Bone marrow aspirate smear; single-cell crop
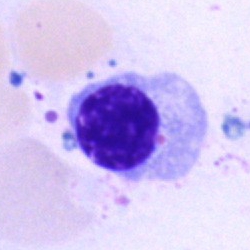

Morphology consistent with a normoblast.